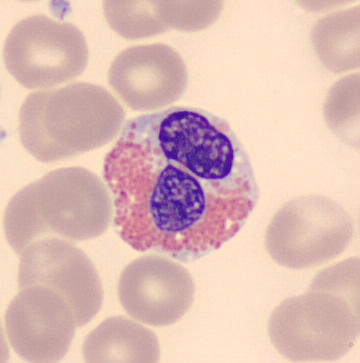
Image: Peripheral blood smear.
Morphology consistent with an eosinophil.